Bone marrow aspirate smear · 40× objective, oil immersion: 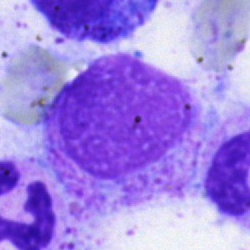 Artefact.